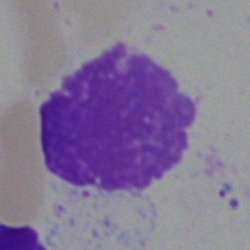
The cell type is artifact.